Bone marrow aspirate smear · field centered on one cell
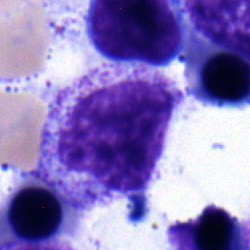

Impression — myelocyte.